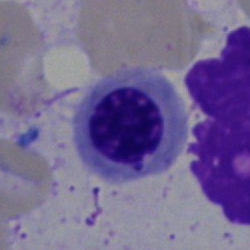 Q: Which cell type is shown here?
A: Erythroblast.